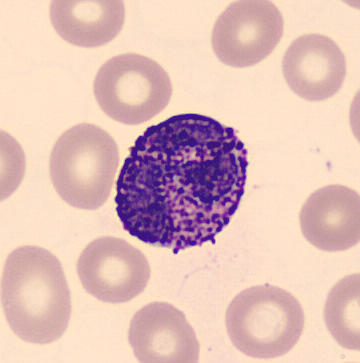
Peripheral blood film · field centered on one cell.
Morphological class = basophil.